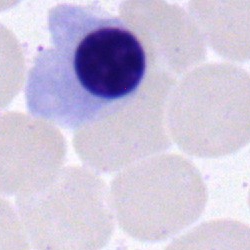Bone marrow smear showing a nucleated red cell.